Bone marrow smear
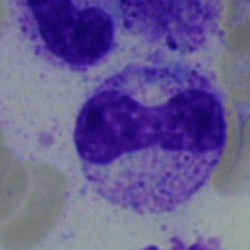Cell type — band neutrophil.